Bone marrow aspirate smear; MGG-stained.
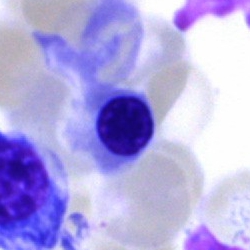

The morphological class is nucleated red blood cell.